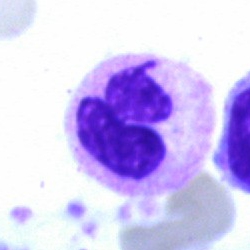{"cell_type": "neutrophil (segmented)", "lineage": "myeloid"}